Bone marrow aspirate smear. May-Grünwald-Giemsa stain:
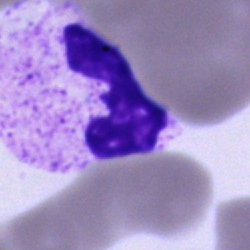

This is a segmented neutrophil.